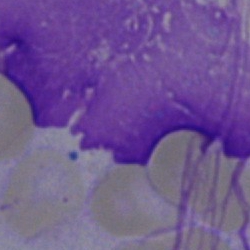
Q: What is shown here?
A: Artefact.